Bone marrow smear: 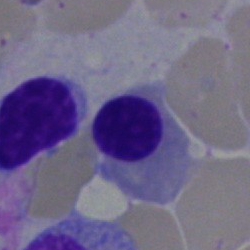Q: What is the morphological classification of this cell?
A: It is a normoblast.